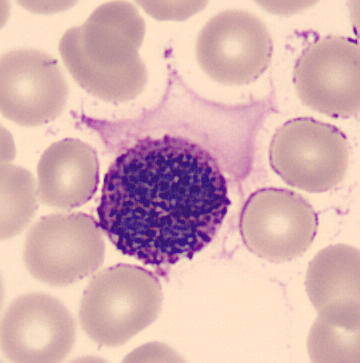 The cell shown is a basophil.